Bone marrow aspirate smear. May-Grünwald-Giemsa stain. 250×250:
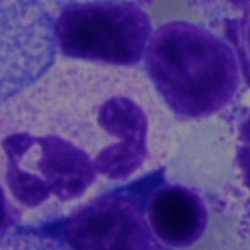 Morphology consistent with a neutrophil (segmented).